Peripheral blood smear:
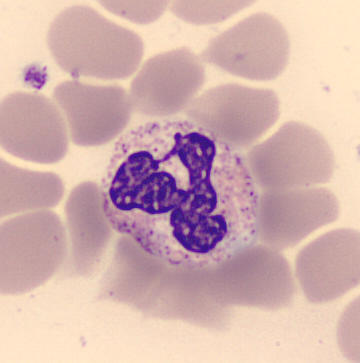

Identified as a polymorphonuclear neutrophil.